Bone marrow aspirate smear
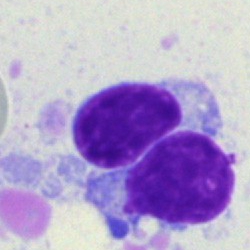
Specimen: bone marrow smear.
Cell: lymphocyte.